Bone marrow aspirate smear: 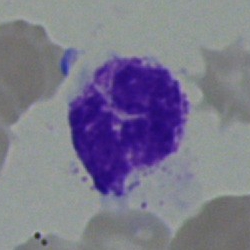
Showing a neutrophil (segmented).